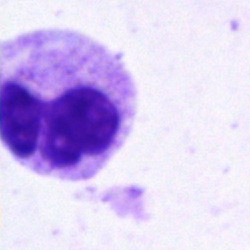 Polymorphonuclear neutrophil.